Bone marrow aspirate smear · brightfield microscopy, 40× oil immersion: 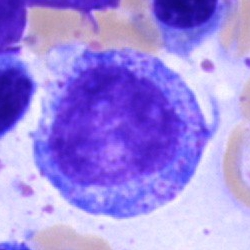
Morphology → promyelocyte.